Bone marrow smear. 40× objective, oil immersion: 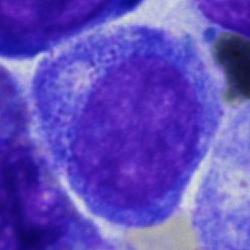
Specimen: bone marrow aspirate smear.
Classification: promyelocyte.
Lineage: myeloid.